Bone marrow smear
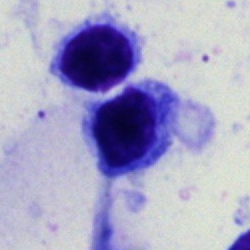
Specimen: bone marrow aspirate smear.
Classification: lymphocyte.
Lineage: lymphoid.